Pappenheim-stained. Bone marrow aspirate smear. 250×250 px:
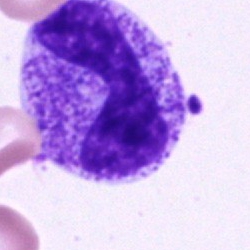 Morphology → stab cell.